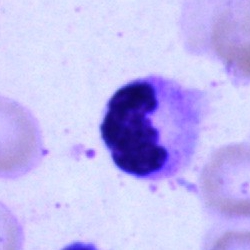
Impression → polymorphonuclear neutrophil.